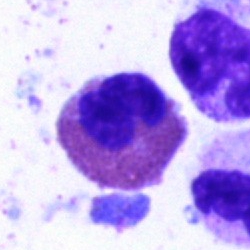

Cell at the center identified as an eosinophilic granulocyte.